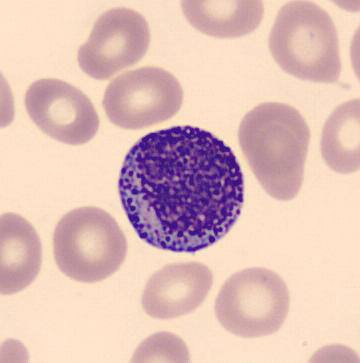 Morphology — myelocyte.